Peripheral blood film; 100× oil immersion, 14.14 px/µm:
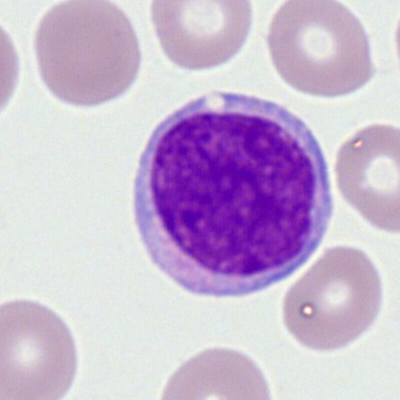Cell type: myeloblast.